MGG-stained · bone marrow aspirate smear — 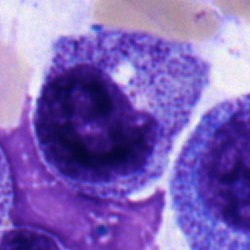
Classification: myelocyte.